Bone marrow aspirate smear
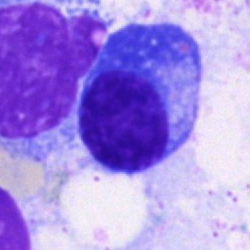
Showing a plasmacyte.